40× oil immersion. 250×250 px. Bone marrow smear:
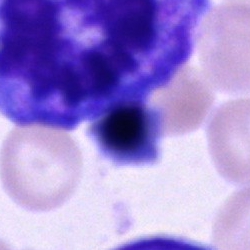

Cell — artefact.